Bone marrow aspirate smear; 40× oil immersion — 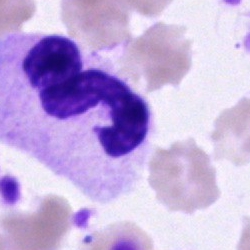

Cell — polymorphonuclear neutrophil.